Bone marrow aspirate smear
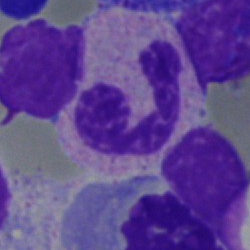

Morphological class — neutrophil (segmented).